Bone marrow aspirate smear.
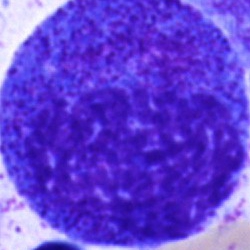
This is a progranulocyte.